Bone marrow aspirate smear
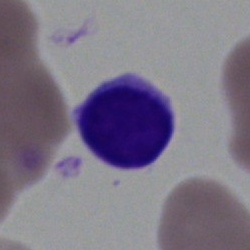Cell = lymphocyte.